May-Grünwald-Giemsa/Pappenheim stain; brightfield, 40× oil-immersion objective; bone marrow aspirate smear — 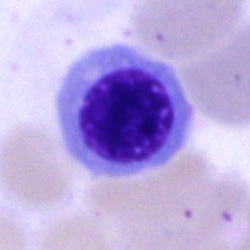

Q: What is shown here?
A: A normoblast.